40× oil immersion; bone marrow smear; Pappenheim-stained:
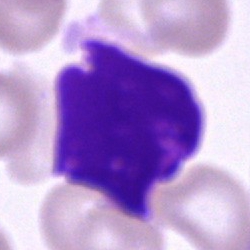

Q: What is shown here?
A: This is an artifact.